Bone marrow smear — 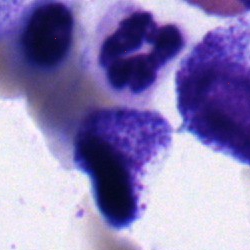
Q: What is shown here?
A: A nucleated red blood cell.